Bone marrow smear.
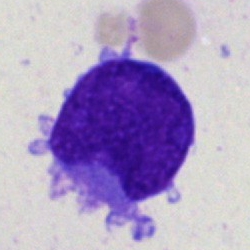Specimen: bone marrow aspirate smear.
Classification: blast.